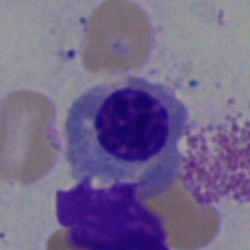
Showing a normoblast.